Bone marrow aspirate smear — 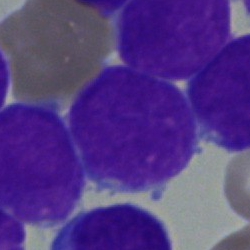This is a blast cell.